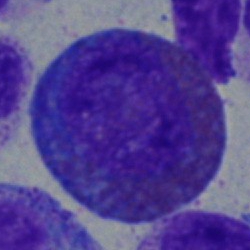
Bone marrow aspirate smear, cell at the center — eosinophilic granulocyte.